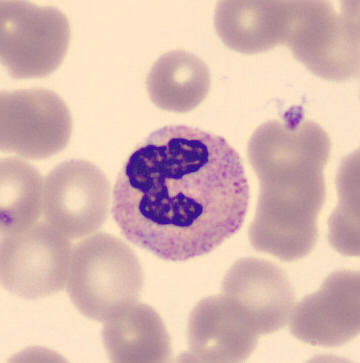A band-form neutrophil.

Image: Peripheral blood smear.